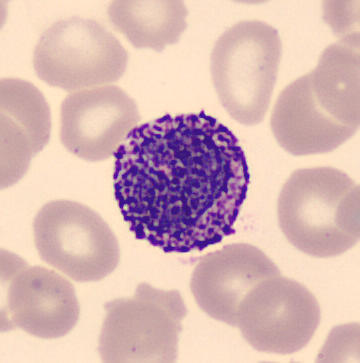 Impression — basophil.